Bone marrow smear. Cropped around one cell:
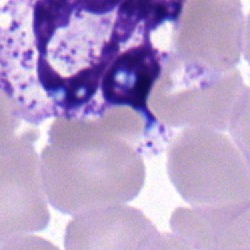

Cell at the center identified as a polymorphonuclear neutrophil.